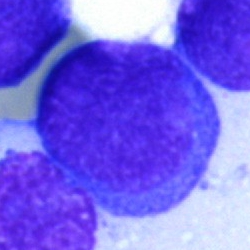Bone marrow smear showing a blast cell.